Bone marrow aspirate smear. 250×250.
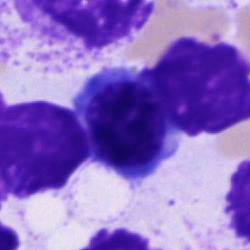Morphology — unidentifiable cell.